Pappenheim-stained · bone marrow aspirate smear · cropped around one cell: 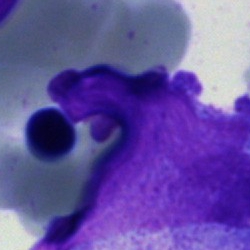Specimen: bone marrow smear.
Cell: blast.